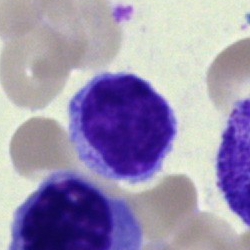 Cell — lymphocyte.